Brightfield microscopy, 40× oil immersion · MGG-stained · bone marrow aspirate smear
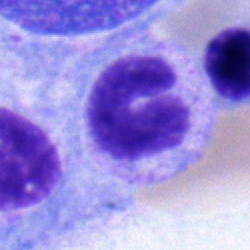 Q: Identify the cell.
A: Stab cell.